Bone marrow aspirate smear; cell of interest centered in the field:
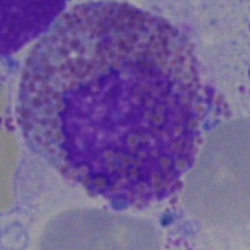
Cell at the center identified as an eosinophil.